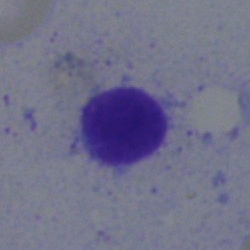This is a lymphocyte.